Brightfield, 40× oil-immersion objective. Bone marrow smear — 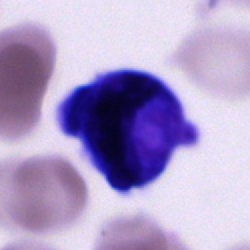
Specimen: bone marrow smear.
Morphological class: unidentifiable cell.